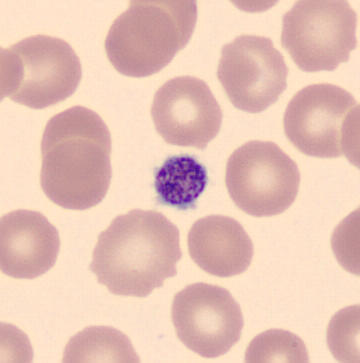Specimen: peripheral blood film.
Classification: platelet.